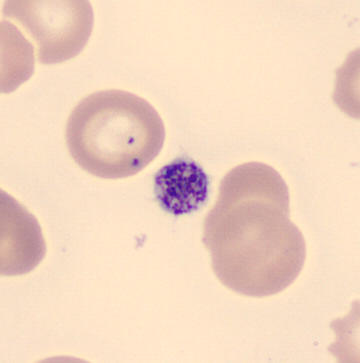

Specimen: peripheral blood smear.
Cell type: thrombocyte.